Bone marrow aspirate smear · 250 by 250 pixels:
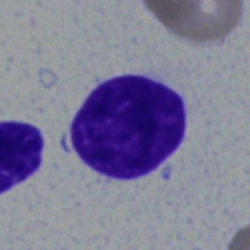
The classification is lymphocyte.